Bone marrow aspirate smear. 40× oil immersion.
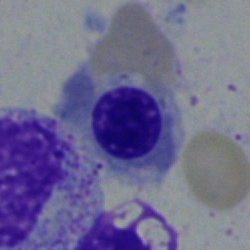

Q: Identify the cell.
A: An erythroblast.